Single-cell crop. 250×250 px. Bone marrow smear.
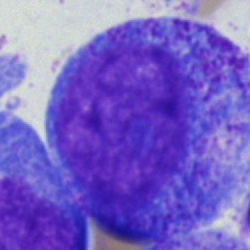Morphology consistent with a metamyelocyte.